Bone marrow aspirate smear · 250×250.
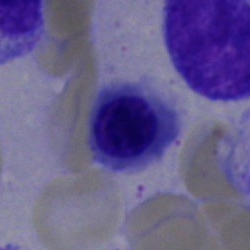
Q: What cell is this?
A: Nucleated red cell.